Bone marrow smear · cell of interest centered in the field
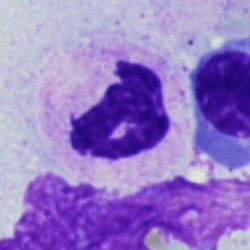 Cell: polymorphonuclear neutrophil.